Bone marrow smear — 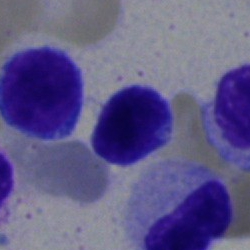

Specimen: bone marrow smear.
Cell type: lymphocyte.